Bone marrow smear
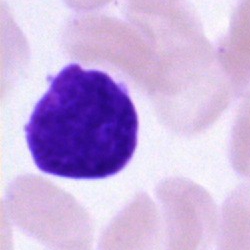
Specimen: bone marrow aspirate smear.
Classification: artifact.